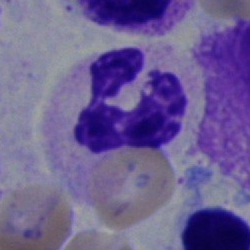
Cell = polymorphonuclear neutrophil.